Bone marrow aspirate smear; 40× oil immersion; MGG-stained.
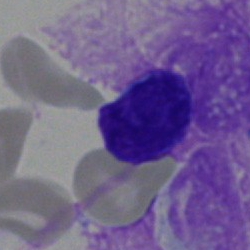 Classification — lymphocyte.